Bone marrow aspirate smear:
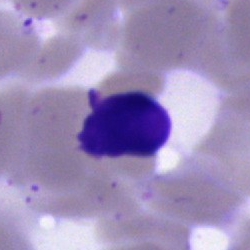This is an artifact.